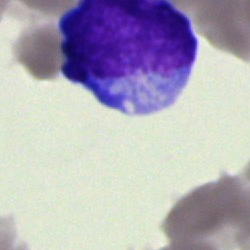 Cell — unidentifiable cell.